Bone marrow smear.
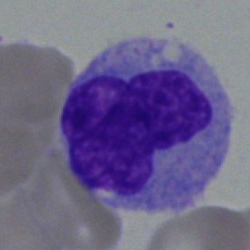Showing a monocyte.